Bone marrow smear. Field centered on one cell.
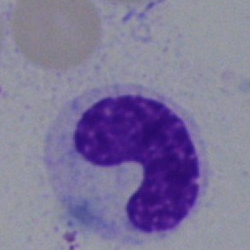
This is a stab cell.